Bone marrow aspirate smear
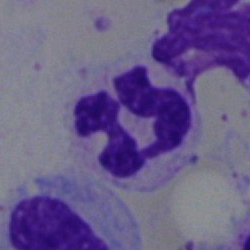
Cell at the center identified as a neutrophil (segmented).